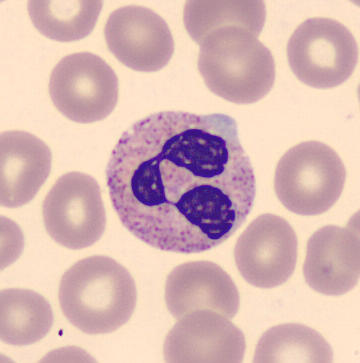 Specimen: peripheral blood smear.
Cell: polymorphonuclear neutrophil.